Bone marrow aspirate smear.
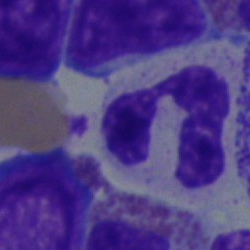{"cell_type": "neutrophil (segmented)", "lineage": "myeloid"}